Cell of interest centered in the field · bone marrow aspirate smear
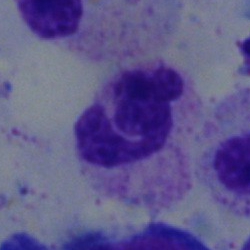

Impression — segmented neutrophil.